Bone marrow smear — 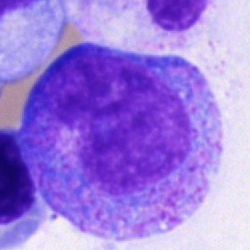 Morphological class: promyelocyte.